Peripheral blood film
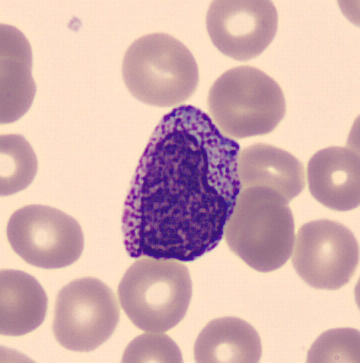Q: What type of cell is this?
A: Myelocyte.